40× objective, oil immersion · bone marrow smear · 250 by 250 pixels
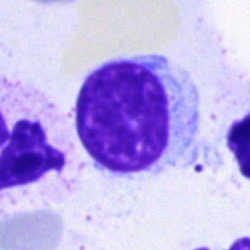
Q: Identify the cell.
A: It is a lymphocyte.